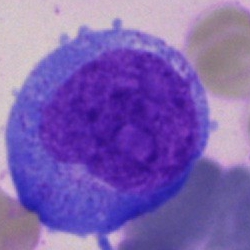 Cell type — blast cell.